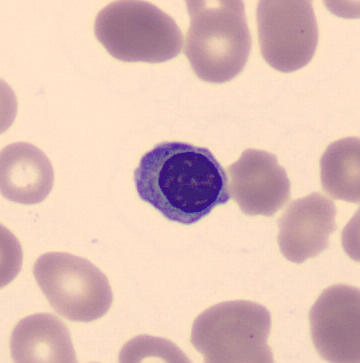 Cell of interest centered in the field; peripheral blood film.
Morphological class = normoblast.